Bone marrow smear; brightfield microscopy, 40× oil immersion: 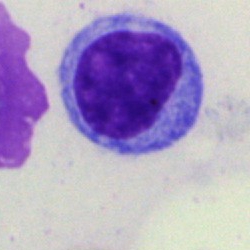
Morphology consistent with a lymphocyte.